Bone marrow smear
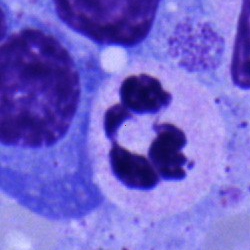The cell type is neutrophil (segmented).